Bone marrow smear: 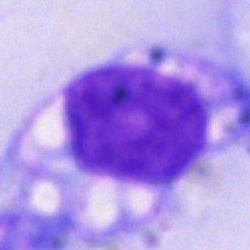

Q: Which cell type is shown here?
A: An unidentifiable cell.